Bone marrow aspirate smear · 250×250: 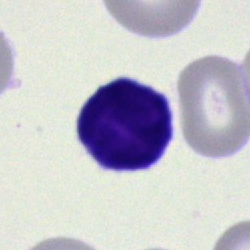Showing a lymphocyte.